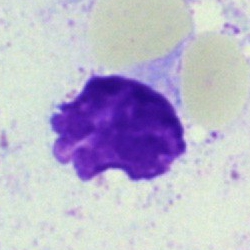An artifact on a bone marrow smear.